May-Grünwald-Giemsa/Pappenheim stain · bone marrow smear: 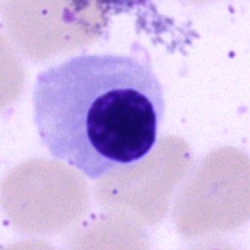 Cell type = normoblast.